Bone marrow smear.
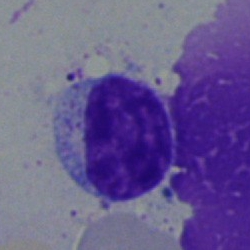
Showing a lymphocyte.